250×250 px · bone marrow aspirate smear:
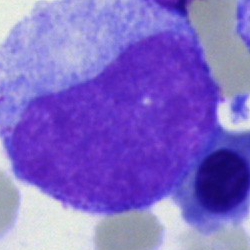
Morphological class = blast.